Peripheral blood film: 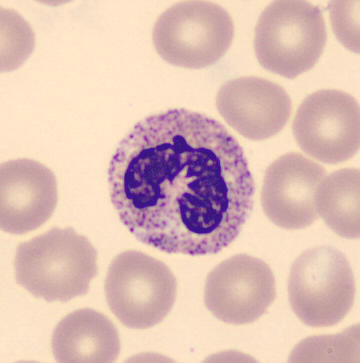 {"cell_type": "neutrophil (segmented)"}